Image size 250×250. Bone marrow aspirate smear:
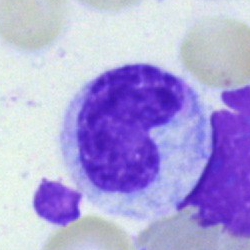Q: What type of cell is this?
A: A neutrophil (band).